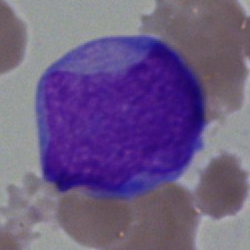
{"cell_type": "blast"}